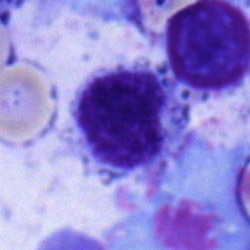
Cell type: myelocyte.